Bone marrow smear: 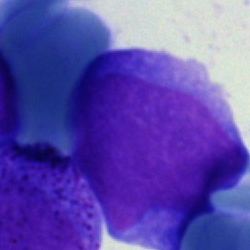 Impression → blast.